Image size 400×400; cell of interest centered in the field; peripheral blood smear:
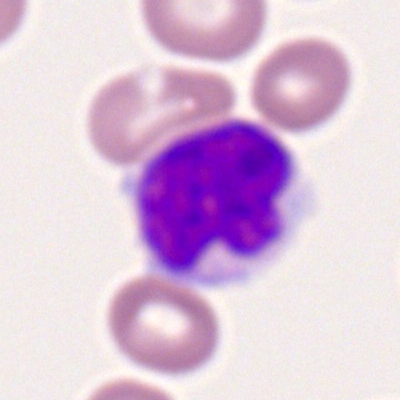

Showing a lymphocyte.